Cropped around one cell · CellaVision DM96 digital cell image · peripheral blood smear:
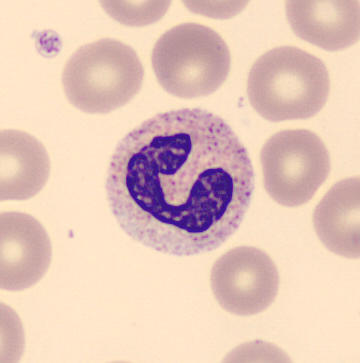Morphological class — stab cell.